40× oil immersion. Bone marrow smear — 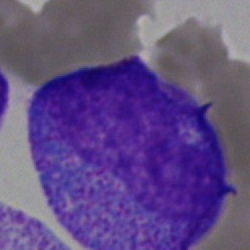Classification: promyelocyte.